Bone marrow smear.
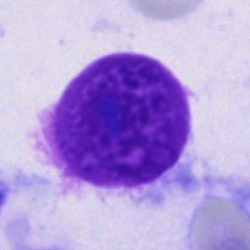

A cell not matching the other categories.